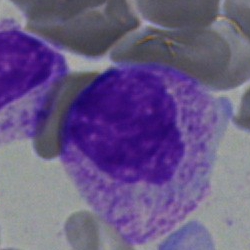 Specimen: bone marrow smear.
Cell type: myelocyte.
Lineage: myeloid.